Peripheral blood smear · field centered on one cell · Romanowsky stain.
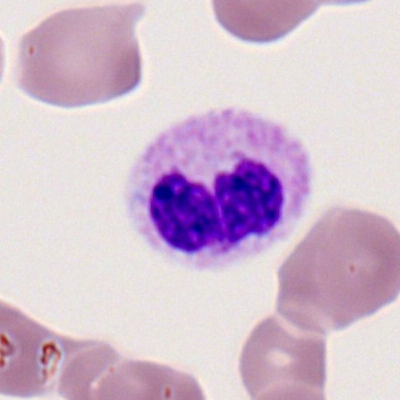 Cell — neutrophil (segmented).